Bone marrow aspirate smear — 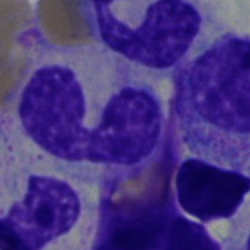 A stab cell.